Cell of interest centered in the field. Bone marrow smear: 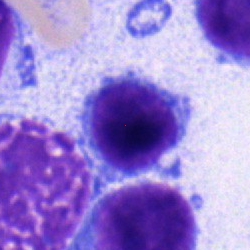Classification: lymphocyte.